40× objective, oil immersion; May-Grünwald-Giemsa stain; bone marrow aspirate smear
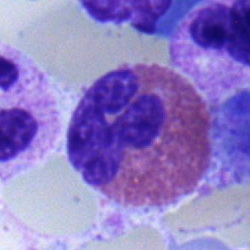
Cell type: eosinophilic granulocyte.